Bone marrow aspirate smear:
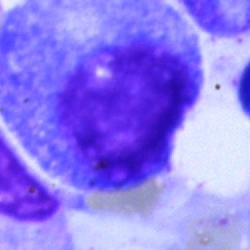Cell type = promyelocyte.